400 by 400 pixels · field centered on one cell · peripheral blood smear: 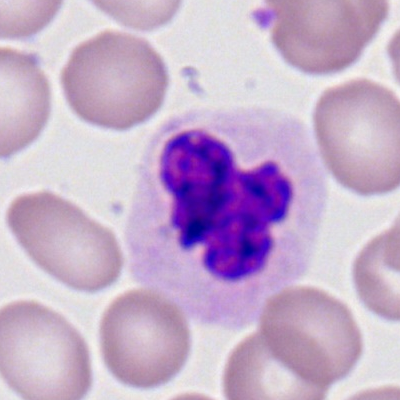
Classification — polymorphonuclear neutrophil.